Bone marrow aspirate smear; MGG-stained — 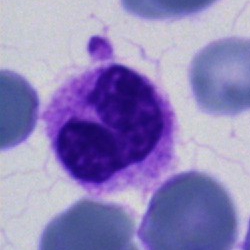Morphology — segmented neutrophil.